Peripheral blood film — 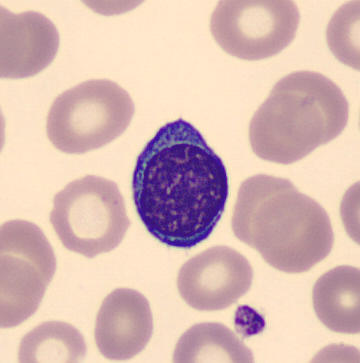 Specimen: peripheral blood film.
Classification: lymphocyte.
Lineage: lymphoid.